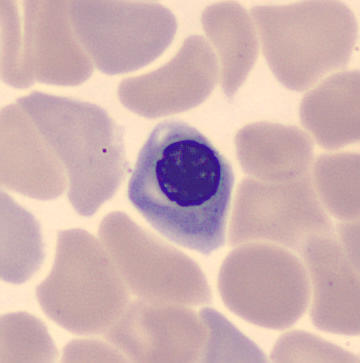 Q: What cell is this?
A: It is a nucleated red blood cell.

Acquisition: Peripheral blood smear. Automated cell imaging (CellaVision DM96).